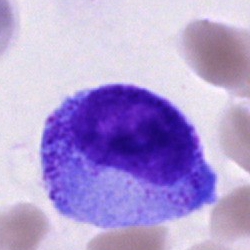 Bone marrow smear showing a promyelocyte.